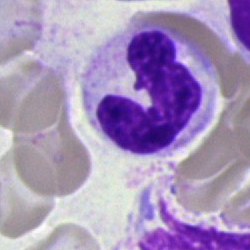 Cell type = neutrophil (segmented).